Single-cell crop · bone marrow aspirate smear · 40× objective, oil immersion: 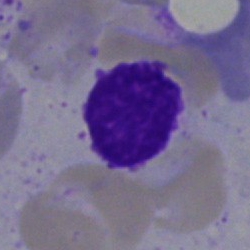Morphological class: artefact.